Bone marrow smear:
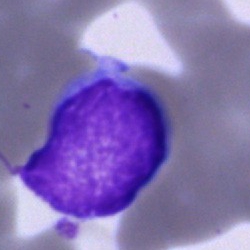

Cell type = lymphocyte.